Bone marrow smear: 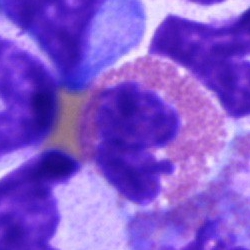
Showing an eosinophilic granulocyte.